Bone marrow aspirate smear
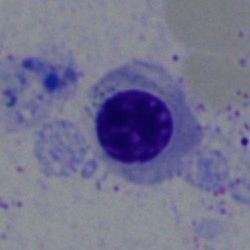
Cell type — normoblast.